Bone marrow smear:
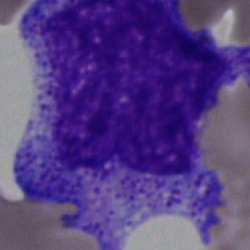
Showing a progranulocyte.